Bone marrow smear.
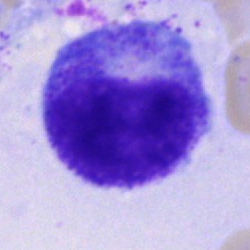 Impression → progranulocyte.